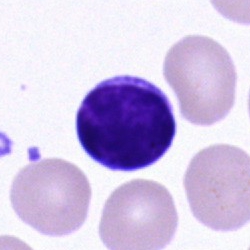

Lymphocyte.